Peripheral blood film — 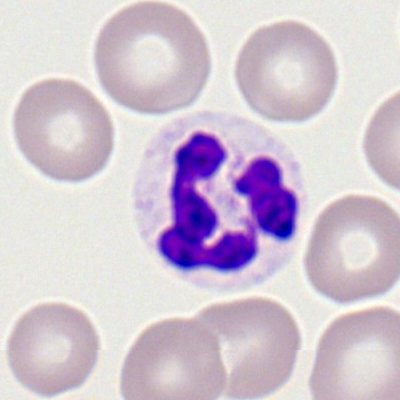Cell = polymorphonuclear neutrophil.